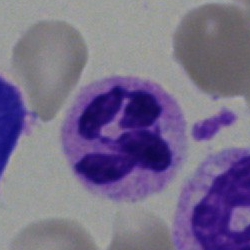 Morphology → neutrophil (segmented).